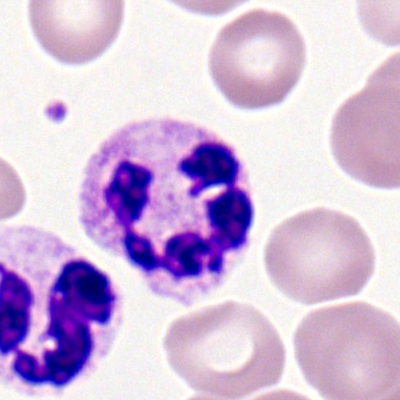
Peripheral blood film, cell at the center — polymorphonuclear neutrophil.